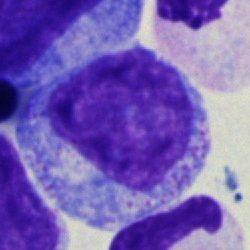Promyelocyte.